250×250 px · bone marrow smear.
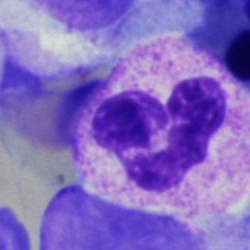 Showing a neutrophil (segmented).